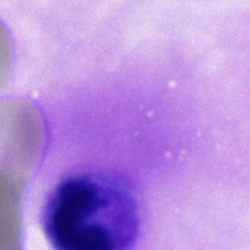 Bone marrow aspirate smear, cell at the center — neutrophil (segmented).